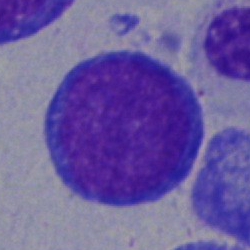 Single-cell crop from a bone marrow smear: lymphocyte.